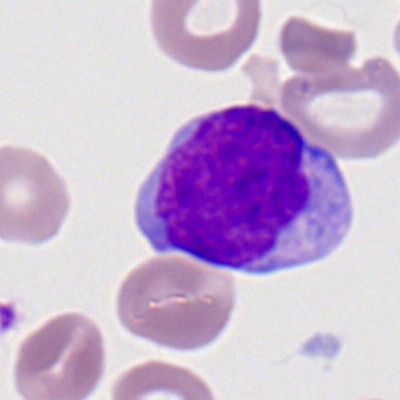 This is a myeloid blast.